Cell of interest centered in the field. Bone marrow smear. Image size 250×250: 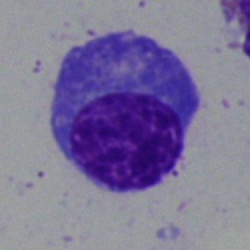

{"cell_type": "plasma cell"}